Bone marrow aspirate smear. Brightfield, 40× oil-immersion objective. MGG-stained.
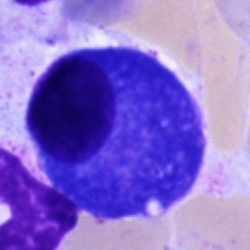The classification is plasmacyte.